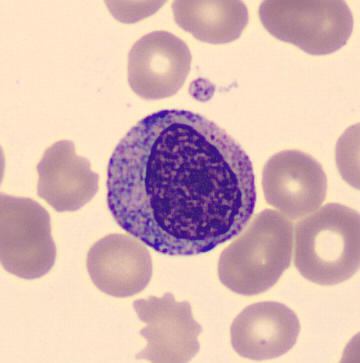Cell type: myelocyte.